Bone marrow smear:
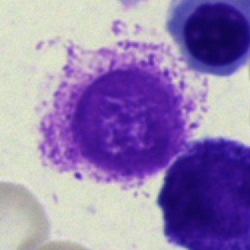 Morphology → artifact.